Bone marrow aspirate smear:
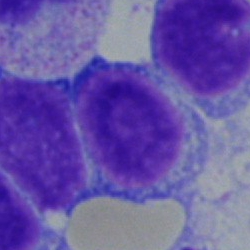

Specimen: bone marrow smear.
Classification: lymphocyte.
Lineage: lymphoid.